Bone marrow smear; single-cell crop; 250×250
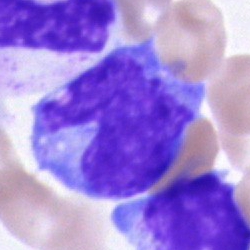

The cell is monocyte.